Bone marrow smear — 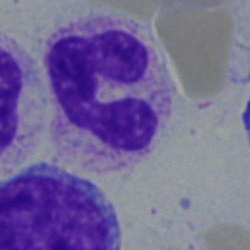

Morphology consistent with a band neutrophil.